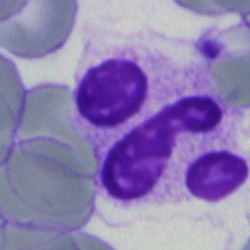

Specimen: bone marrow smear.
Cell: neutrophil (segmented).
Lineage: myeloid.